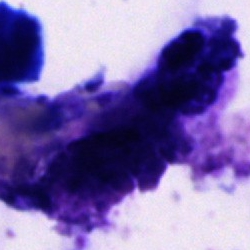 The cell shown is an artefact.